Peripheral blood film
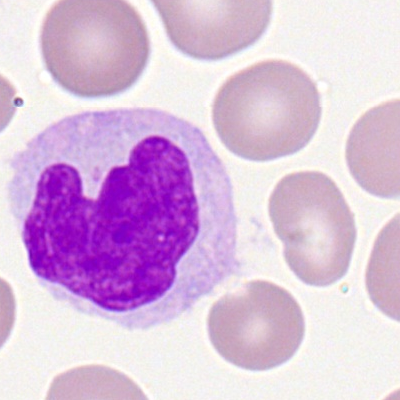

Q: What cell is this?
A: This is a monocyte.